250×250 px · May-Grünwald-Giemsa/Pappenheim stain · bone marrow aspirate smear
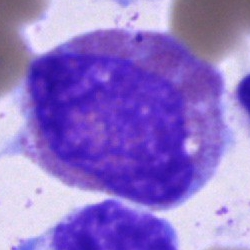
Specimen: bone marrow smear.
Morphological class: eosinophil.